Bone marrow aspirate smear. Pappenheim-stained:
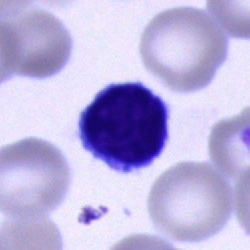 The morphological class is lymphocyte.